Bone marrow smear; brightfield microscopy, 40× oil immersion
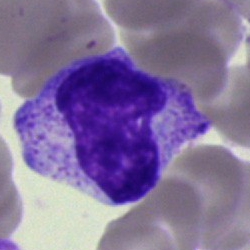 Morphology consistent with a metamyelocyte.